Pappenheim-stained. 40× objective, oil immersion. Bone marrow aspirate smear: 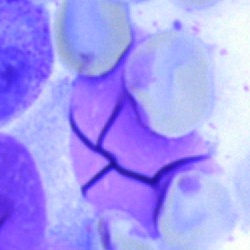

Specimen: bone marrow aspirate smear.
Cell type: artifact.